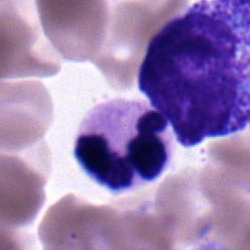Q: What type of cell is this?
A: This is a segmented neutrophil.